Romanowsky-stained. Peripheral blood film. Field centered on one cell — 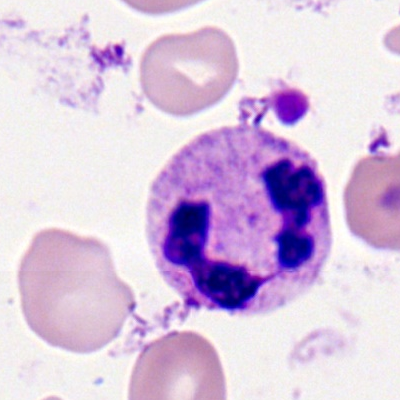

Classification: neutrophil (segmented).